Bone marrow smear.
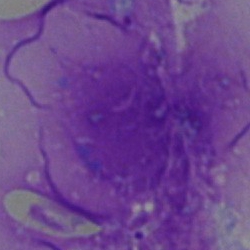
Cell = artifact.